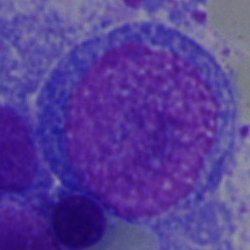
Single-cell crop from a bone marrow smear: blast cell.